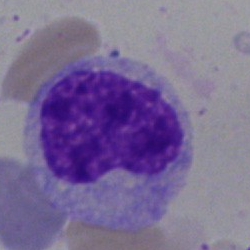Q: What is shown here?
A: It is a metamyelocyte.